Bone marrow smear:
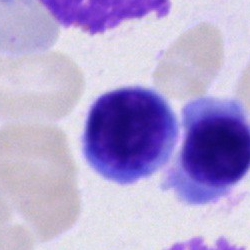
Morphology consistent with a nucleated red blood cell.